Bone marrow smear: 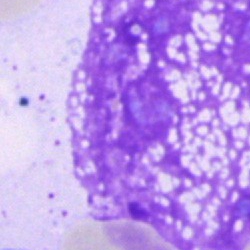
Morphology → artefact.